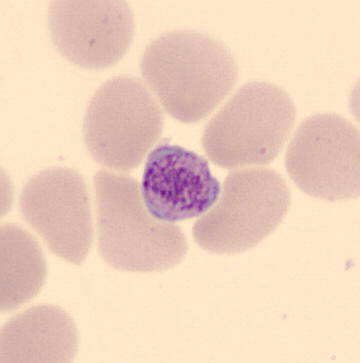

This is a platelet (thrombocyte).
Peripheral blood smear.